Bone marrow smear. Single-cell crop: 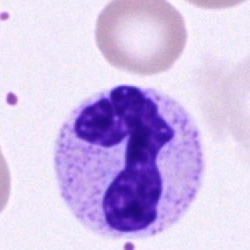

Impression — segmented neutrophil.